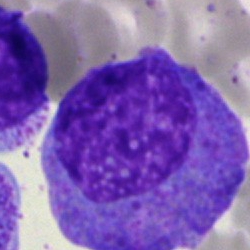

The cell type is eosinophil.